Cell of interest centered in the field · bone marrow smear · MGG-stained — 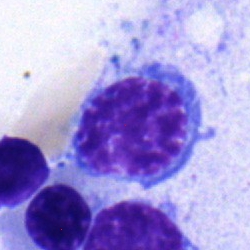
{"cell_type": "nucleated red cell"}